Bone marrow aspirate smear:
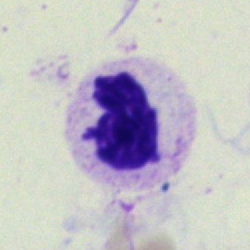Cell at the center identified as a neutrophil (segmented).